40× oil immersion; bone marrow smear — 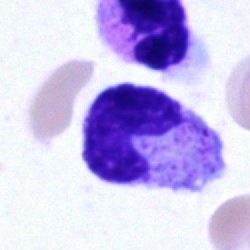
The cell is neutrophil (band).